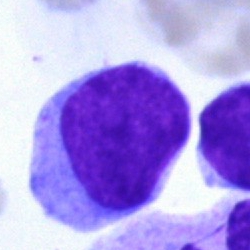 Morphology → blast.